May-Grünwald-Giemsa/Pappenheim stain · bone marrow aspirate smear.
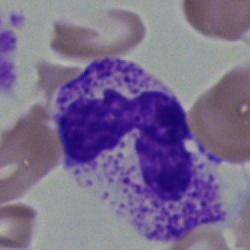
{"cell_type": "segmented neutrophil", "lineage": "myeloid"}